Bone marrow aspirate smear. Cropped around one cell: 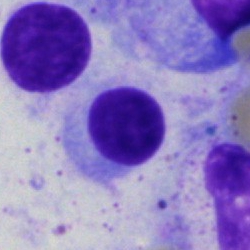

Specimen: bone marrow aspirate smear.
Cell: nucleated red cell.